Bone marrow aspirate smear — 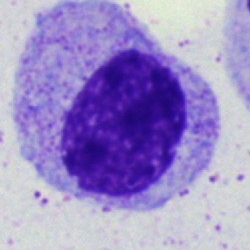 A myelocyte.